Cell of interest centered in the field. Bone marrow smear — 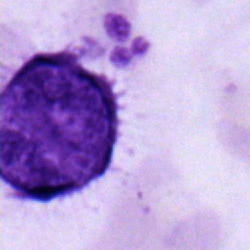

Morphological class = lymphocyte.